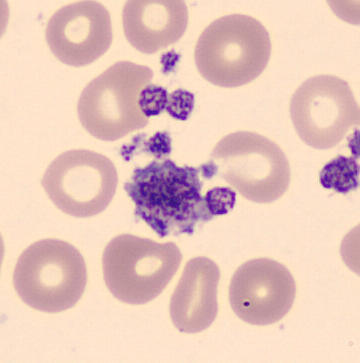

{"cell_type": "thrombocyte"}